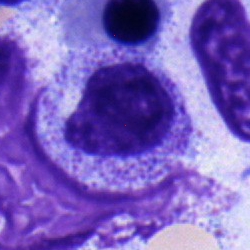
Cell at the center identified as a myelocyte.